Bone marrow aspirate smear
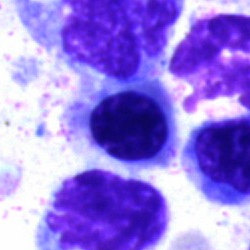 This is an erythroblast.